Bone marrow aspirate smear · Pappenheim-stained — 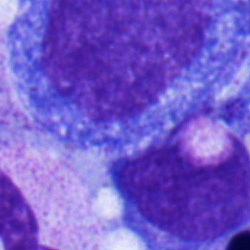 Cell type: progranulocyte.